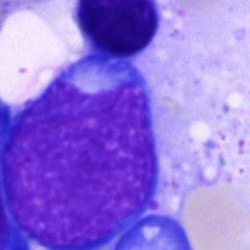 Specimen: bone marrow smear.
Cell: blast.